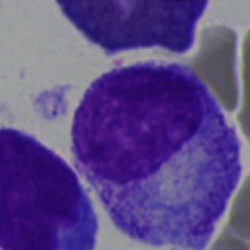

Classification = myelocyte.